May-Grünwald-Giemsa stain · bone marrow aspirate smear: 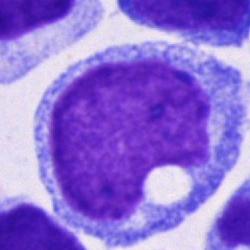

Cell: blast.